Bone marrow aspirate smear.
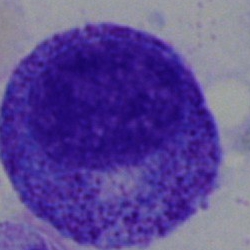Cell type — promyelocyte.